Peripheral blood smear: 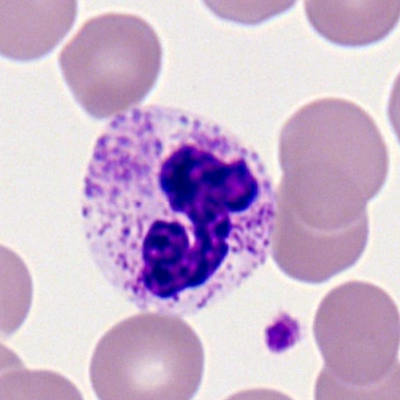
Specimen: peripheral blood smear.
Morphological class: polymorphonuclear neutrophil.